Bone marrow aspirate smear · field centered on one cell — 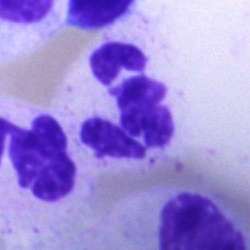 Impression — neutrophil (segmented).